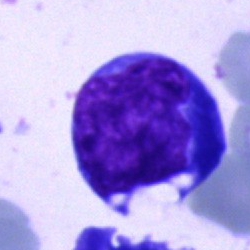

Morphology consistent with a blast.